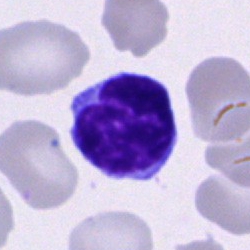
A lymphocyte on a bone marrow smear.